Peripheral blood smear
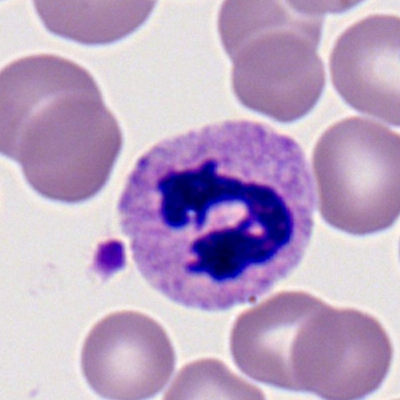 Specimen: peripheral blood smear.
Cell: segmented neutrophil.
Lineage: myeloid.